250×250; bone marrow aspirate smear: 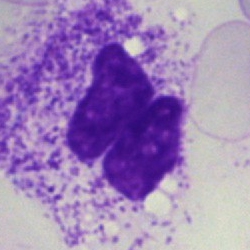

Cell at the center identified as a neutrophil (segmented).